Bone marrow aspirate smear.
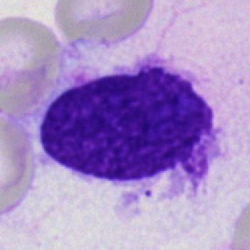 Specimen: bone marrow aspirate smear.
Classification: artefact.